Peripheral blood smear.
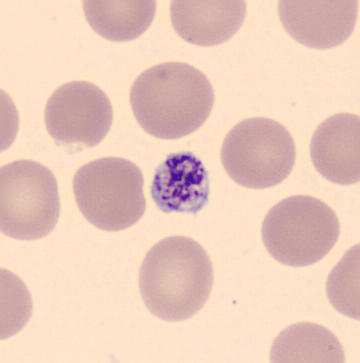Thrombocyte.